Brightfield microscopy, 40× oil immersion; bone marrow aspirate smear; 250×250.
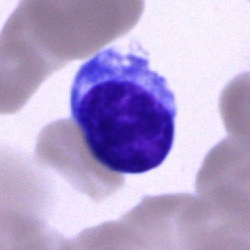
Classification: lymphocyte.